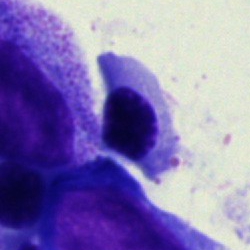 The cell type is normoblast.